Bone marrow smear:
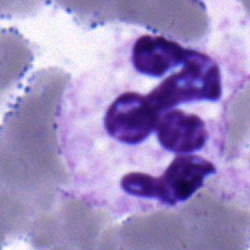 Segmented neutrophil.